Bone marrow aspirate smear
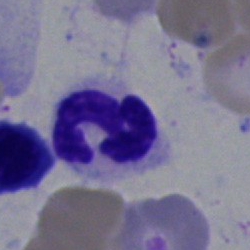

Morphology — neutrophil (segmented).